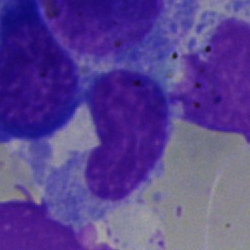
The classification is lymphocyte.